Bone marrow aspirate smear.
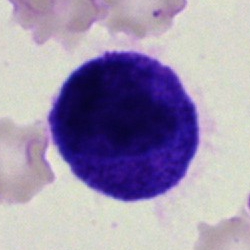
Cell type = artefact.